May-Grünwald-Giemsa stain. Bone marrow aspirate smear. Brightfield microscopy, 40× oil immersion:
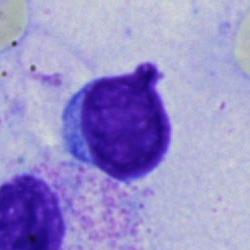 Cell at the center identified as a lymphocyte.